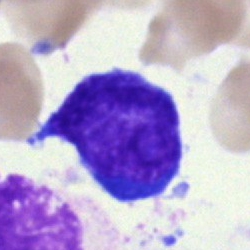 {"cell_type": "blast"}